Bone marrow aspirate smear · Pappenheim-stained · 40× objective, oil immersion:
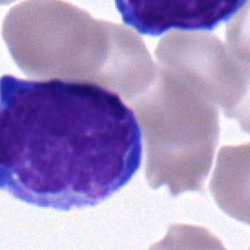

Q: Identify the cell.
A: Lymphocyte.